Bone marrow smear. 40× objective, oil immersion.
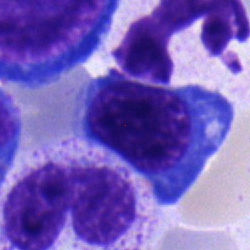 Cell = nucleated red cell.